Peripheral blood film — 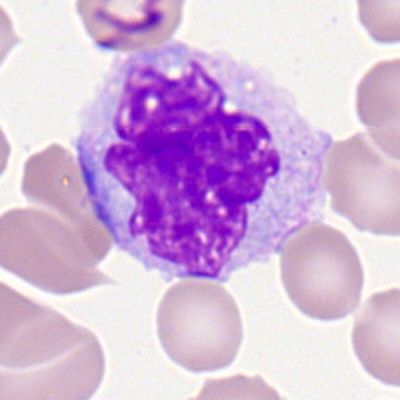 {"cell_type": "monocyte", "lineage": "myeloid"}